Bone marrow aspirate smear.
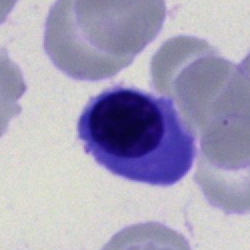

Cell — erythroblast.